May-Grünwald-Giemsa/Pappenheim stain; bone marrow smear: 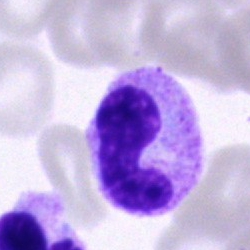

Specimen: bone marrow aspirate smear.
Morphological class: stab cell.
Lineage: myeloid.